Bone marrow aspirate smear: 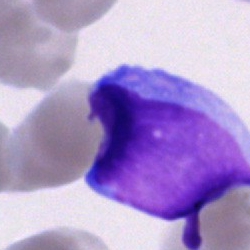 The cell shown is a blast.